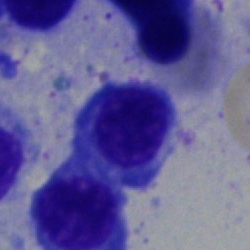Cell at the center identified as an erythroblast.